Peripheral blood film · Romanowsky-type stain · 100× oil immersion, 14.14 px/µm
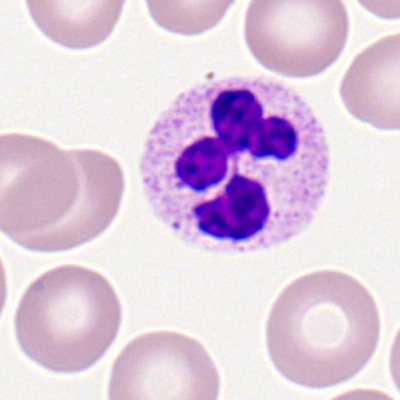 The cell is segmented neutrophil.